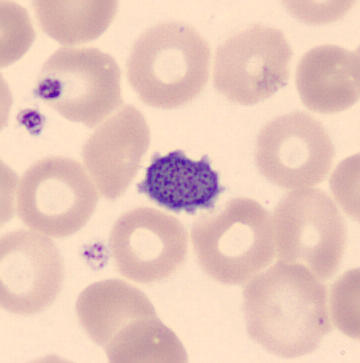CellaVision DM96 digital cell image. Peripheral blood smear. Q: What is shown here?
A: This is a platelet (thrombocyte).